Bone marrow aspirate smear:
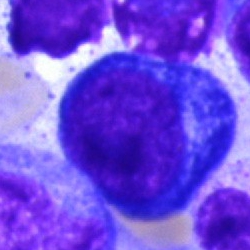Classification: pronormoblast.